Bone marrow smear
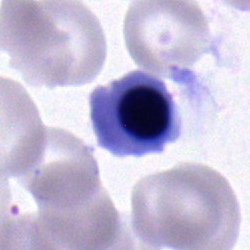
Morphological class — erythroblast.